MGG-stained · 40× objective, oil immersion · bone marrow smear:
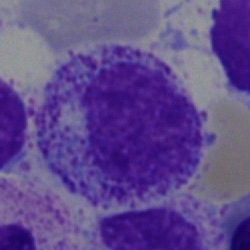Cell: myelocyte.